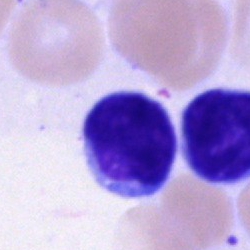
Q: What type of cell is this?
A: It is a lymphocyte.